Bone marrow aspirate smear · 250 by 250 pixels · 40× oil immersion
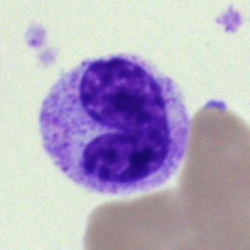Stab cell.